Peripheral blood smear. Single-cell crop. 400×400 px
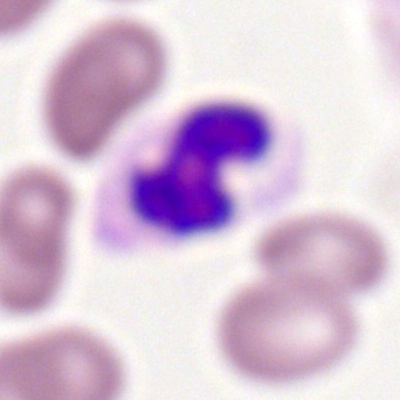Q: What type of cell is this?
A: It is a segmented neutrophil.